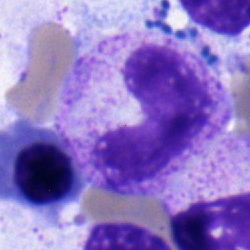

Cell type — stab cell.